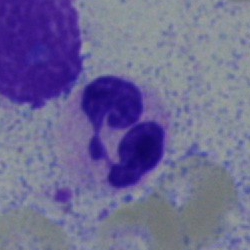 Classification = polymorphonuclear neutrophil.